Single-cell crop; bone marrow smear: 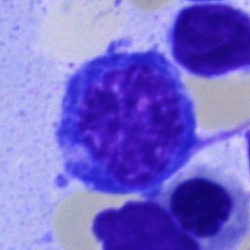
This is a normoblast.